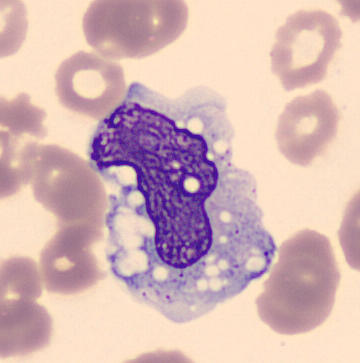 Q: What type of cell is this?
A: A monocyte.